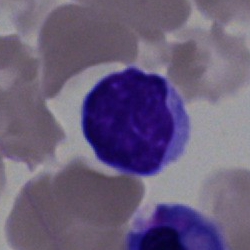
Showing a lymphocyte.